Bone marrow aspirate smear.
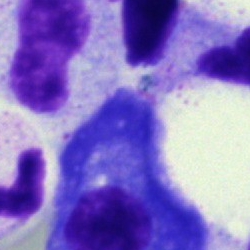
Cell type — plasmacyte.